Bone marrow smear — 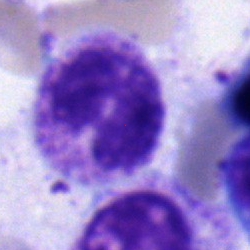 A segmented neutrophil.